250 by 250 pixels; bone marrow aspirate smear; 40× oil immersion — 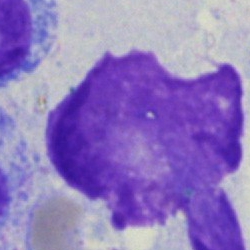 Classification = artifact.